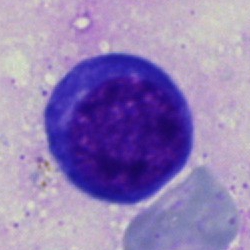 Specimen: bone marrow aspirate smear.
Cell type: normoblast.
Lineage: erythroid.